Bone marrow aspirate smear · brightfield microscopy, 40× oil immersion:
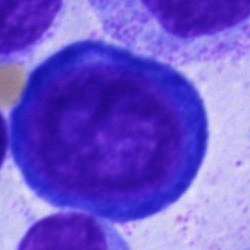 Morphology consistent with a proerythroblast.